Bone marrow smear; May-Grünwald-Giemsa stain.
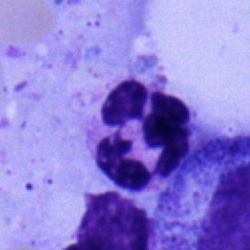

Cell at the center identified as a segmented neutrophil.